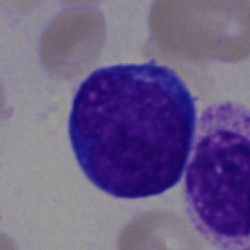

Showing a blast.